Peripheral blood smear:
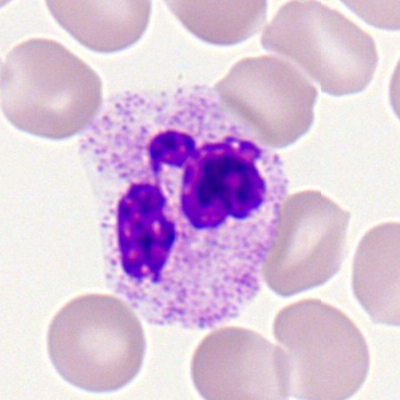
Morphological class: neutrophil (segmented).